Bone marrow smear: 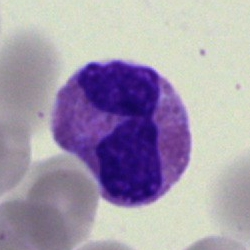 {"cell_type": "eosinophilic granulocyte", "lineage": "myeloid"}